40× objective, oil immersion; single-cell crop; bone marrow aspirate smear — 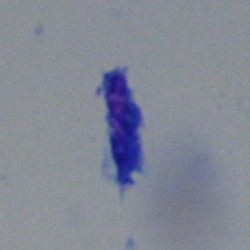
Morphological class — artefact.